Bone marrow aspirate smear — 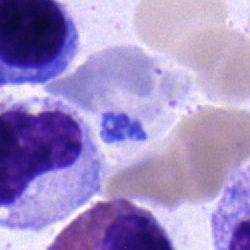 Q: What type of cell is this?
A: An eosinophil.